Bone marrow smear:
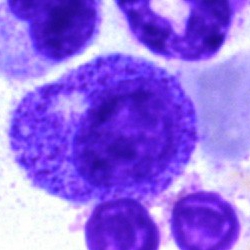

Q: What is the morphological classification of this cell?
A: A myelocyte.